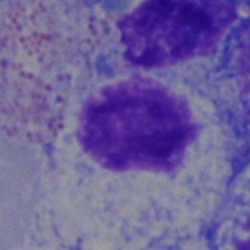Q: What is shown here?
A: An artefact.